Bone marrow smear.
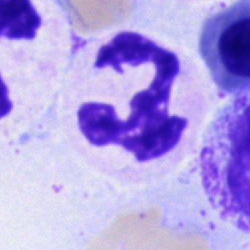
Q: What is the morphological classification of this cell?
A: This is a neutrophil (segmented).